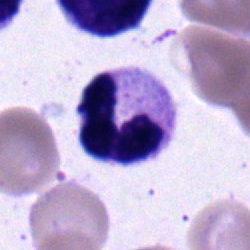

Q: What cell is this?
A: Neutrophil (band).